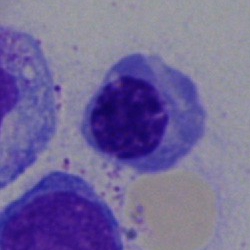Nucleated red blood cell.